Bone marrow smear — 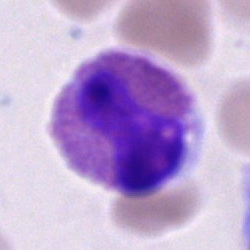
Cell: eosinophil.